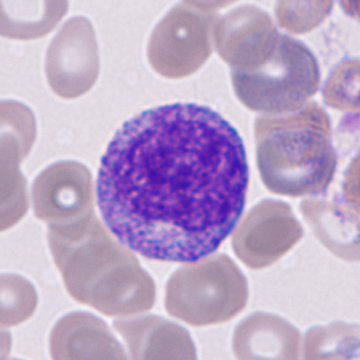

This is a granulocyte precursor.